Bone marrow aspirate smear. Brightfield microscopy, 40× oil immersion: 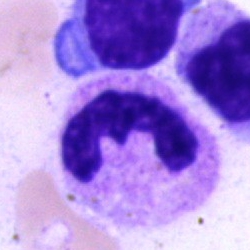 Specimen: bone marrow smear.
Morphological class: neutrophil (band).
Lineage: myeloid.